Bone marrow aspirate smear · image size 250×250:
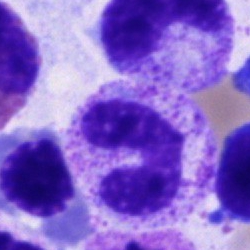Q: What cell is this?
A: Neutrophil (band).